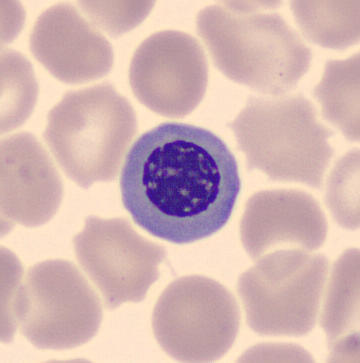
Cell: normoblast.